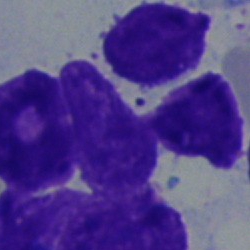

Single-cell crop from a bone marrow smear: artifact.